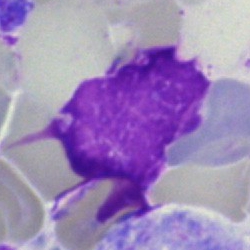

Cell — artefact.